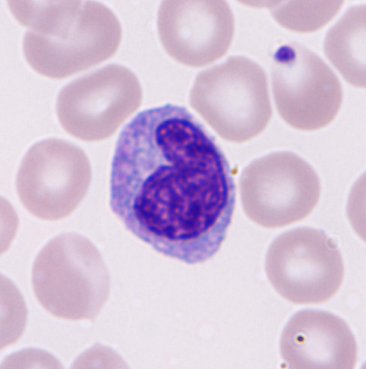 Impression — monocyte.

Preparation: Peripheral blood smear.